Bone marrow aspirate smear: 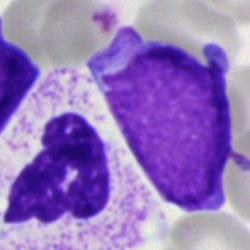

A blast cell.